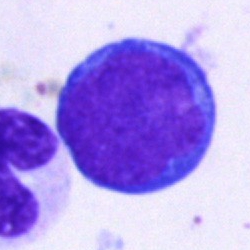Q: What cell is this?
A: This is a blast.